Bone marrow aspirate smear: 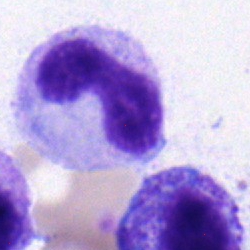 A stab cell.